Bone marrow aspirate smear. 40× objective, oil immersion. 250×250.
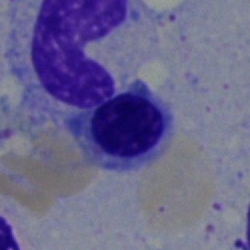

Cell = erythroblast.